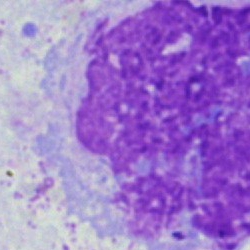 Cell — artifact.